Bone marrow smear — 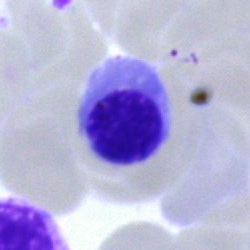 Morphology → nucleated red cell.